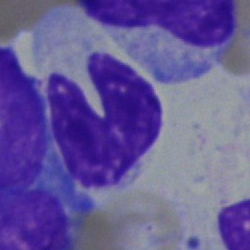

Classification — band neutrophil.